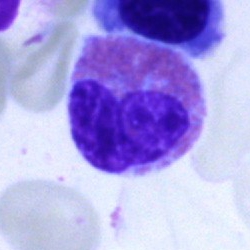 An eosinophilic granulocyte on a bone marrow smear.